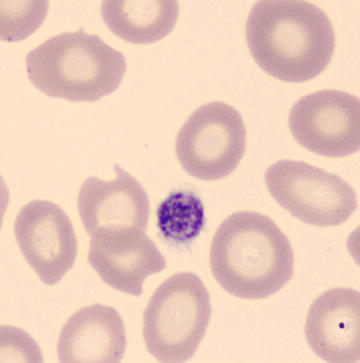Morphology — thrombocyte.